40× objective, oil immersion · bone marrow aspirate smear — 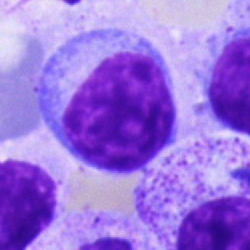 Q: What cell is this?
A: Lymphocyte.